Bone marrow aspirate smear:
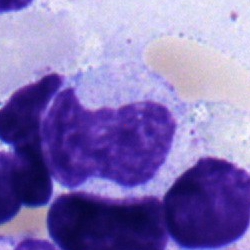
Cell type — myelocyte.